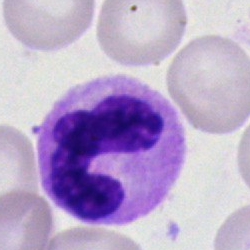 Cell type = band-form neutrophil.